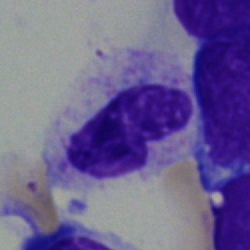
Morphology → band neutrophil.